Pappenheim-stained; bone marrow aspirate smear — 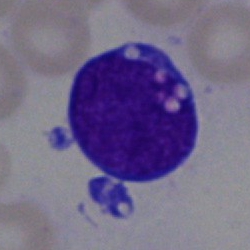
Morphology consistent with a blast.